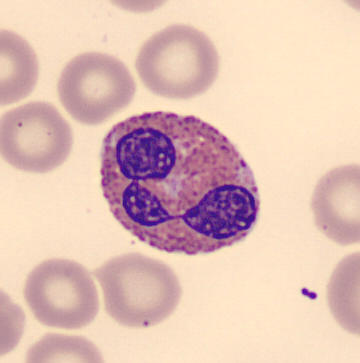Peripheral blood film.

Cell type: eosinophilic granulocyte.